100× objective, oil immersion; peripheral blood film:
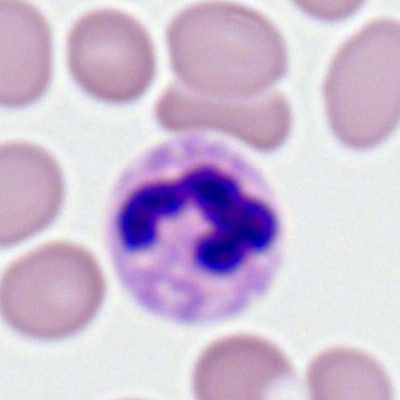 The cell shown is a neutrophil (segmented).